Image size 250×250. Bone marrow smear — 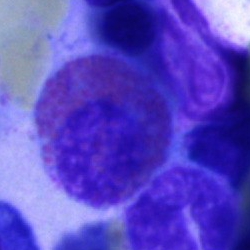
Morphology — eosinophilic granulocyte.